Bone marrow smear. May-Grünwald-Giemsa/Pappenheim stain — 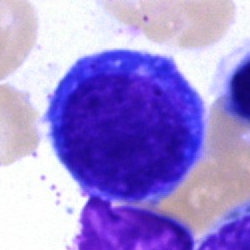 The classification is erythroblast.